Bone marrow smear:
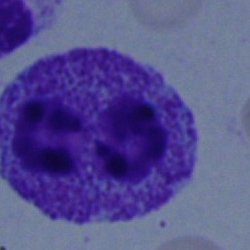 Showing an artefact.